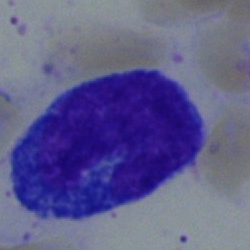

A promyelocyte.